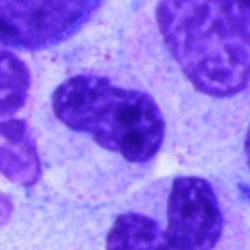
Q: What cell is this?
A: A stab cell.